Bone marrow smear. Brightfield, 40× oil-immersion objective. May-Grünwald-Giemsa/Pappenheim stain — 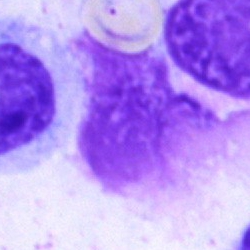Impression — artifact.